Cropped around one cell · bone marrow smear
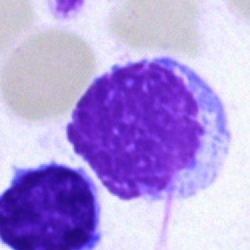
Morphological class — artefact.